Bone marrow aspirate smear:
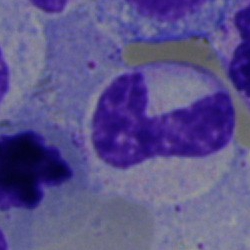Q: What cell is this?
A: It is a neutrophil (band).